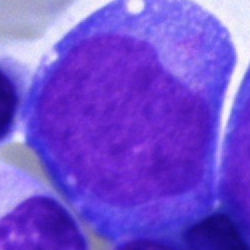 Specimen: bone marrow smear.
Morphological class: blast cell.